Bone marrow smear — 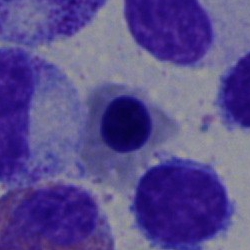

Cell type = nucleated red blood cell.